Bone marrow smear.
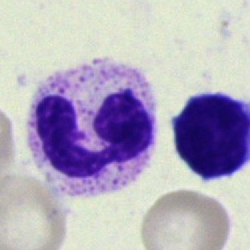

Cell: neutrophil (segmented).